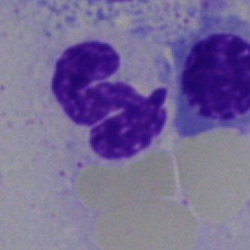Morphology → neutrophil (segmented).